Bone marrow aspirate smear:
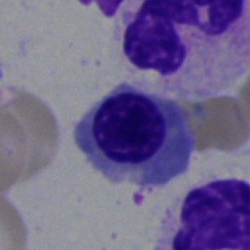 Q: Which cell type is shown here?
A: This is a nucleated red cell.